Bone marrow aspirate smear:
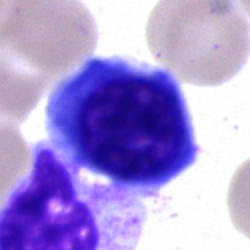Showing a nucleated red cell.